Bone marrow smear; 40× objective, oil immersion:
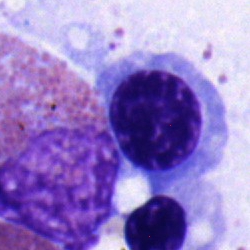
Cell type: normoblast.